Bone marrow aspirate smear; 40× oil immersion; cropped around one cell — 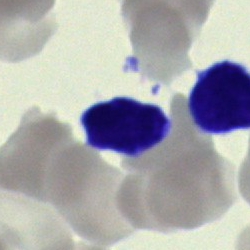The cell type is lymphocyte.